Bone marrow smear: 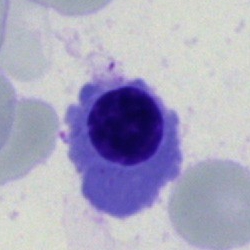Cell type — erythroblast.